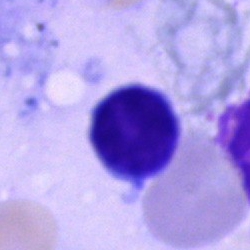The cell shown is a lymphocyte.